Bone marrow smear.
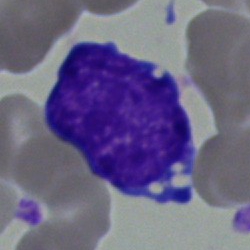
Morphology consistent with a blast cell.